Bone marrow smear. Image size 250×250: 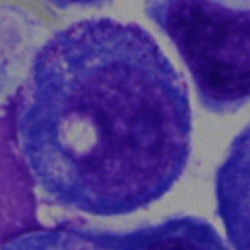

The cell is promyelocyte.